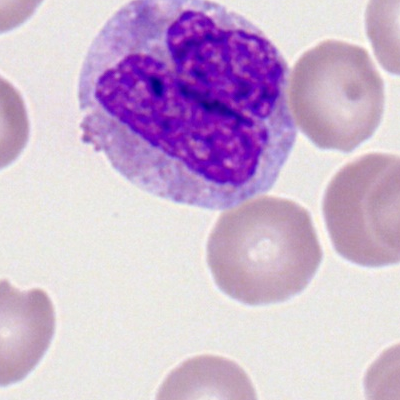 Morphology consistent with a monocyte.